Bone marrow smear; 40× objective, oil immersion:
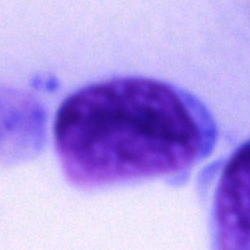 Q: Which cell type is shown here?
A: Blast.